Bone marrow aspirate smear.
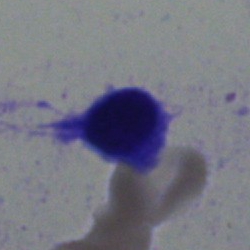
Classification: lymphocyte.